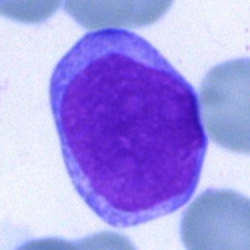

Morphological class = blast cell.